Bone marrow aspirate smear:
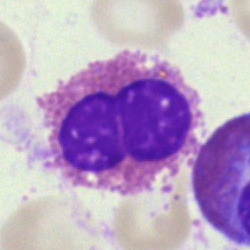 Morphology → eosinophil.